Cropped around one cell · bone marrow aspirate smear:
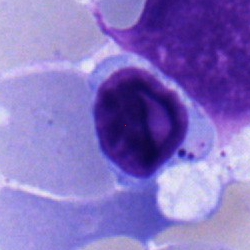Classification = nucleated red cell.